Bone marrow aspirate smear · image size 250×250 · brightfield, 40× oil-immersion objective: 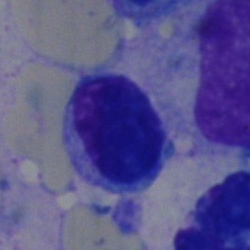
A lymphocyte.